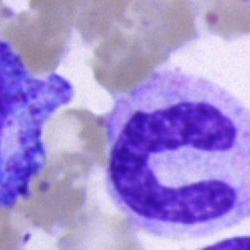

Bone marrow aspirate smear, cell at the center — band neutrophil.